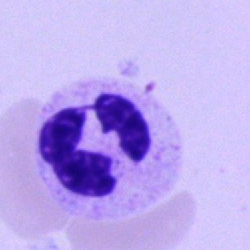
The classification is neutrophil (segmented).